Bone marrow aspirate smear. May-Grünwald-Giemsa/Pappenheim stain. 250×250 — 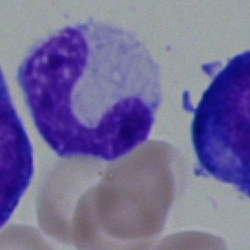

The cell shown is a band neutrophil.